M8 digital microscope (Precipoint), 100× oil immersion · peripheral blood film · Romanowsky-type stain:
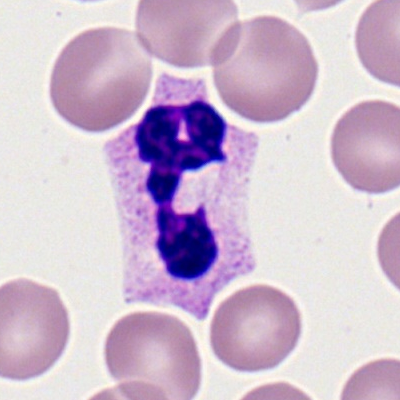 Q: Which cell type is shown here?
A: This is a polymorphonuclear neutrophil.